Peripheral blood smear.
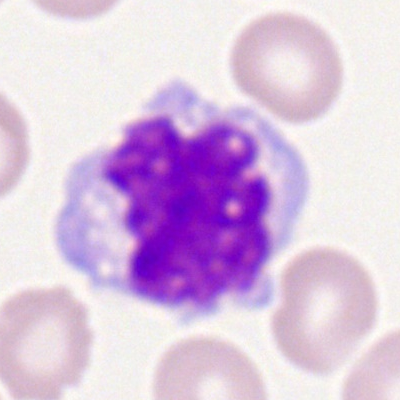
The classification is monocyte.